Brightfield microscopy, 40× oil immersion · bone marrow smear.
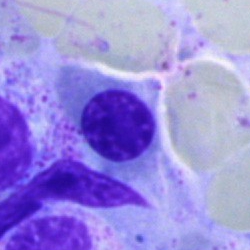 Showing a nucleated red blood cell.